Romanowsky-stained; peripheral blood film; 100× oil immersion: 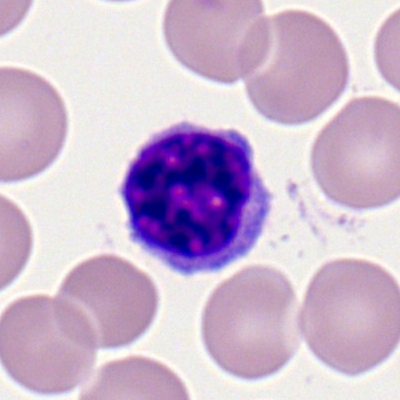
Classification = lymphocyte.